Pappenheim-stained. Bone marrow aspirate smear
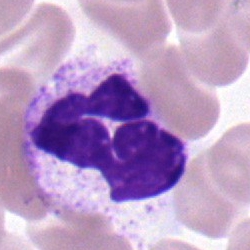Cell at the center identified as a polymorphonuclear neutrophil.